250 by 250 pixels. Bone marrow aspirate smear: 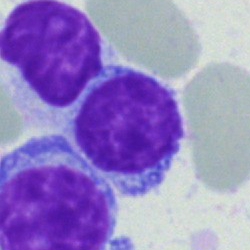 Cell type = lymphocyte.